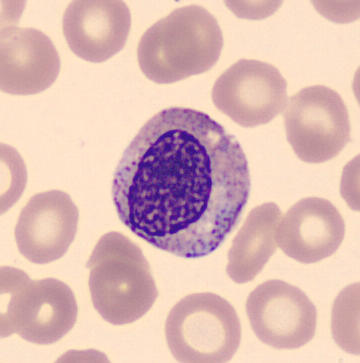 Morphology consistent with a myelocyte.
Preparation: Peripheral blood film · image size 360×363.